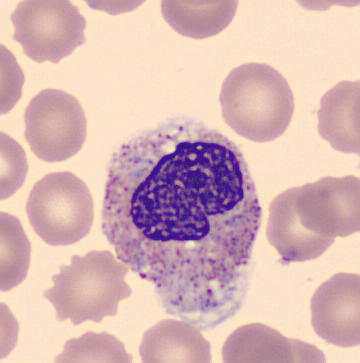
Identified as a metamyelocyte. Peripheral blood film.